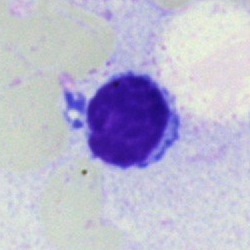 Impression — lymphocyte.